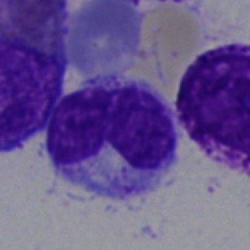Morphological class = metamyelocyte.